Bone marrow smear.
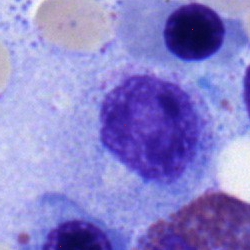
This is a metamyelocyte.